Bone marrow smear
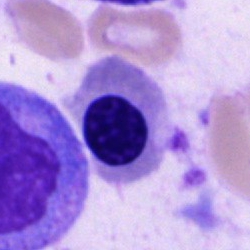

Nucleated red blood cell.